Bone marrow aspirate smear: 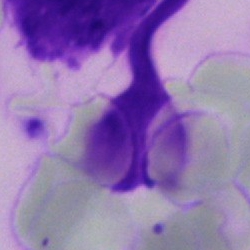
Cell = artefact.